Bone marrow smear:
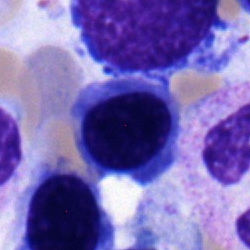

Specimen: bone marrow smear.
Cell: erythroblast.